Bone marrow smear — 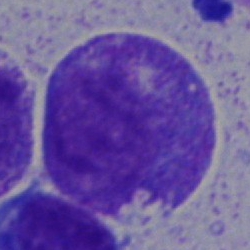
This is a promyelocyte.